40× oil immersion. Bone marrow aspirate smear: 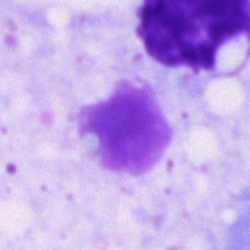

Q: What is shown here?
A: This is an artefact.